Bone marrow smear
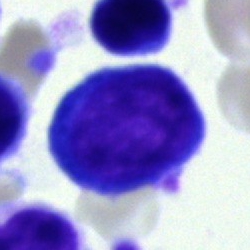 Cell = proerythroblast.